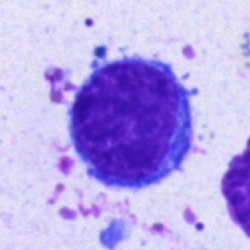

Specimen: bone marrow aspirate smear.
Cell type: lymphocyte.
Lineage: lymphoid.